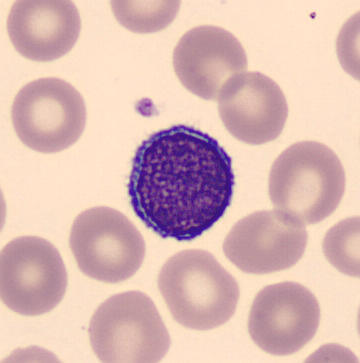
Preparation: Peripheral blood film.
Q: Which cell type is shown here?
A: Lymphocyte.